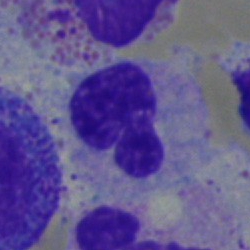
A stab cell on a bone marrow smear.